Field centered on one cell · bone marrow aspirate smear: 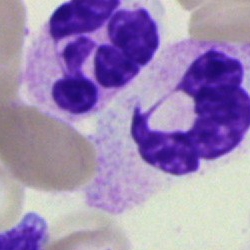{"cell_type": "polymorphonuclear neutrophil", "lineage": "myeloid"}